Romanowsky stain · peripheral blood film
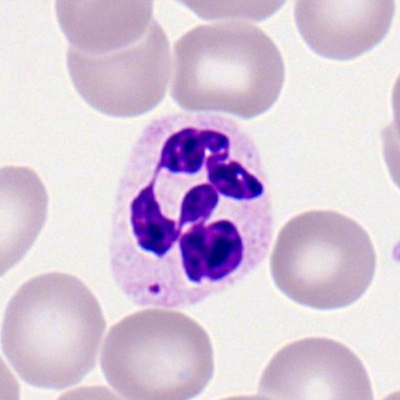
Showing a polymorphonuclear neutrophil.